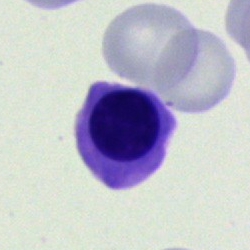Specimen: bone marrow aspirate smear.
Classification: nucleated red blood cell.